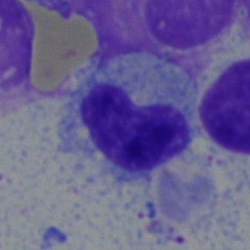 Single-cell crop from a bone marrow smear: metamyelocyte.